Bone marrow smear:
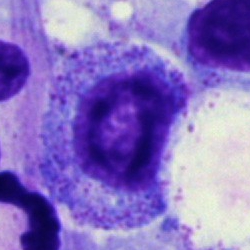
The cell is myelocyte.